Bone marrow smear; field centered on one cell: 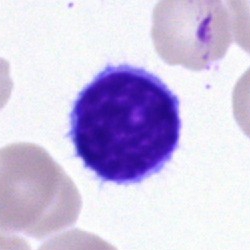

The cell shown is a lymphocyte.